Bone marrow aspirate smear: 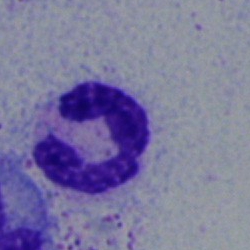
Cell at the center identified as a neutrophil (segmented).